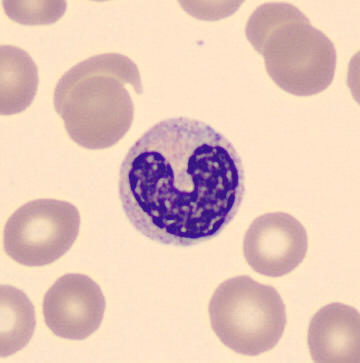
{"cell_type": "band neutrophil", "lineage": "myeloid"}